Bone marrow smear:
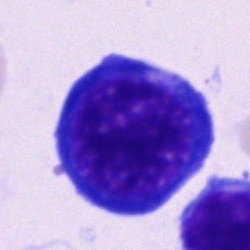
Q: What type of cell is this?
A: This is an erythroblast.